Bone marrow aspirate smear — 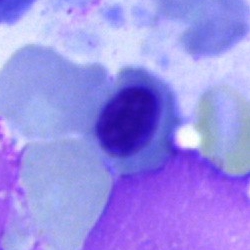Classification: erythroblast.